Bone marrow aspirate smear
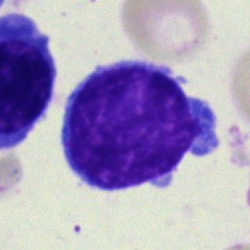
Morphology consistent with a lymphocyte.